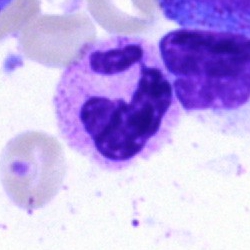
A neutrophil (segmented) on a bone marrow smear.